Romanowsky stain; brightfield, 100× oil-immersion objective; peripheral blood film: 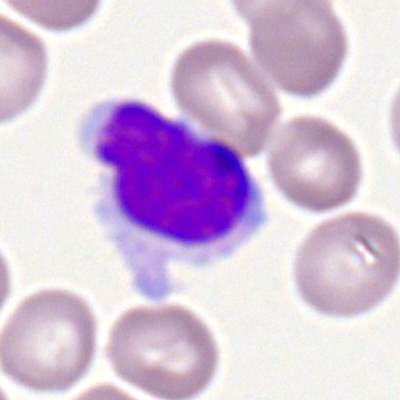Morphological class: lymphocyte.